Peripheral blood film
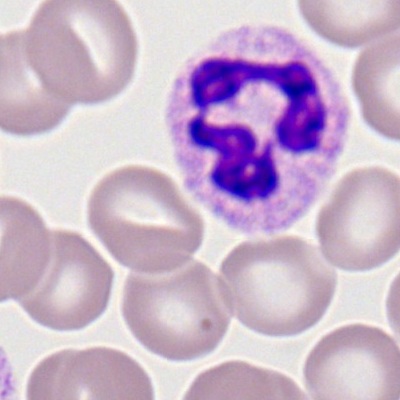

This is a neutrophil (segmented).